Bone marrow aspirate smear — 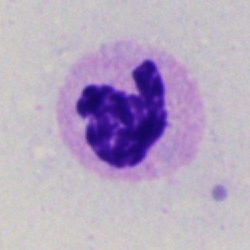
Q: What is the morphological classification of this cell?
A: This is a neutrophil (segmented).